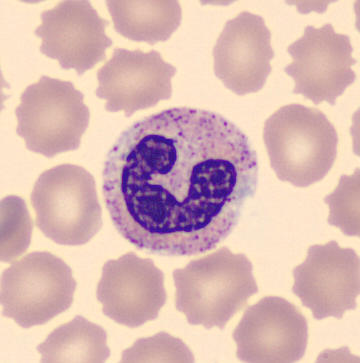Cell — stab cell.